Bone marrow smear:
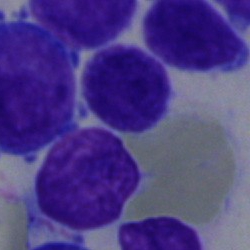

Specimen: bone marrow smear.
Cell type: blast.